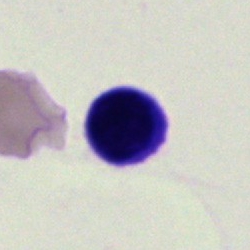Impression → artifact.